Cropped around one cell. MGG-stained. Bone marrow smear:
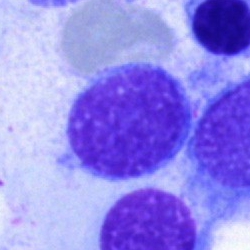
Cell: lymphocyte.